Bone marrow smear: 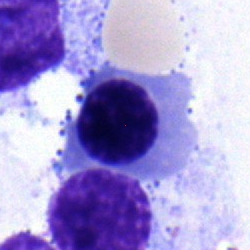 Q: Which cell type is shown here?
A: This is a normoblast.